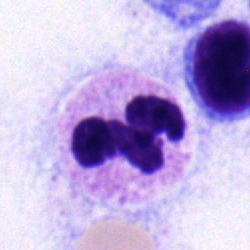Morphological class — segmented neutrophil.